250×250 px. Cropped around one cell. Bone marrow aspirate smear
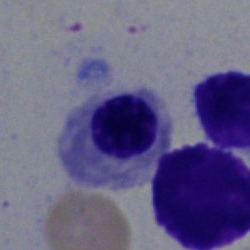 Showing a nucleated red blood cell.